Bone marrow smear; cropped around one cell:
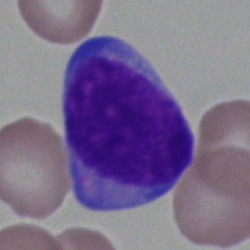 The classification is blast.